Bone marrow aspirate smear: 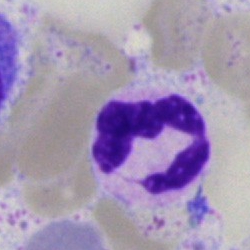
Specimen: bone marrow smear.
Classification: segmented neutrophil.
Lineage: myeloid.